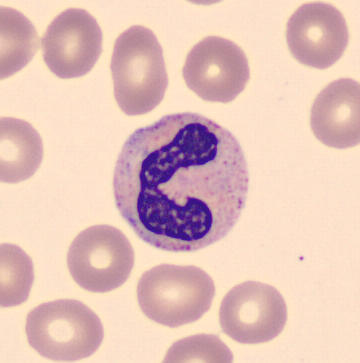
Preparation: Peripheral blood smear · MGG-stained. Q: What cell is this?
A: This is a band neutrophil.